Bone marrow aspirate smear. MGG-stained:
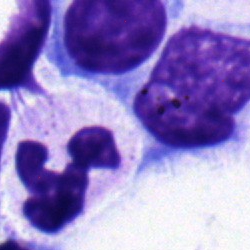A plasmacyte.